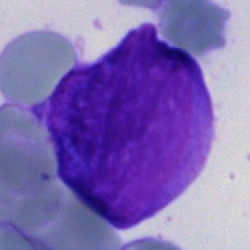Specimen: bone marrow smear.
Classification: blast cell.